Bone marrow aspirate smear — 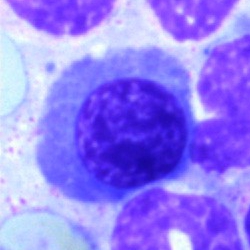 {"cell_type": "nucleated red blood cell", "lineage": "erythroid"}